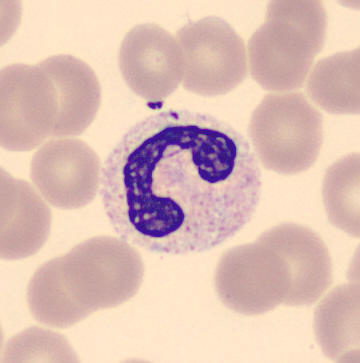

Showing a band neutrophil.